Peripheral blood film.
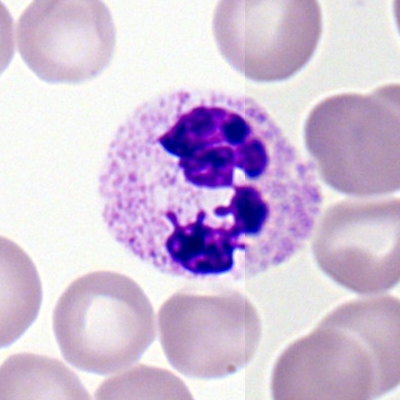
The cell is segmented neutrophil.